Bone marrow smear · 250 by 250 pixels
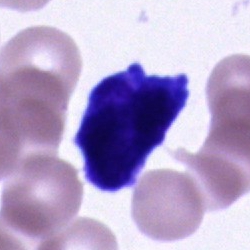
Showing an unidentifiable cell.